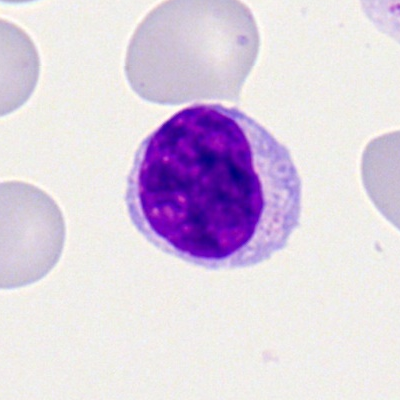
Q: Identify the cell.
A: A lymphocyte.